Cell of interest centered in the field. Bone marrow smear
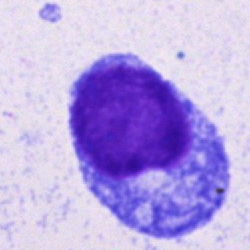Progranulocyte.